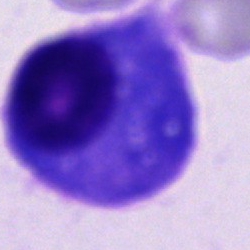
Morphology consistent with an other cell.